40× oil immersion; bone marrow aspirate smear: 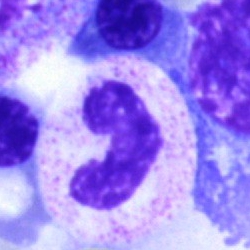
This is a band neutrophil.